Bone marrow smear. 40× oil immersion — 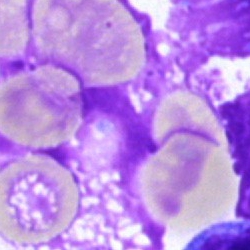
This is an artifact.